Bone marrow smear.
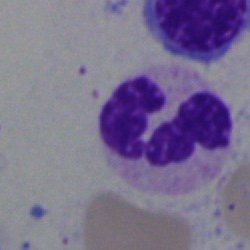Specimen: bone marrow aspirate smear.
Classification: polymorphonuclear neutrophil.